Cropped around one cell · bone marrow aspirate smear — 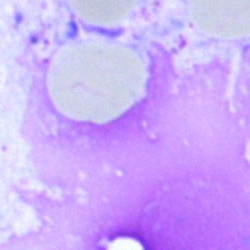

Artifact.